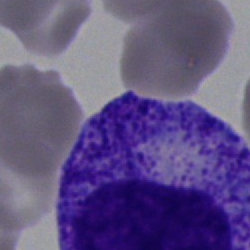Q: Identify the cell.
A: A promyelocyte.